Bone marrow smear; cell of interest centered in the field — 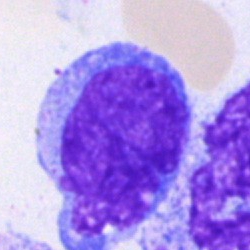

Morphological class: blast.